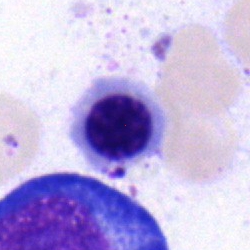
The cell type is nucleated red cell.